Bone marrow smear; brightfield, 40× oil-immersion objective; cropped around one cell — 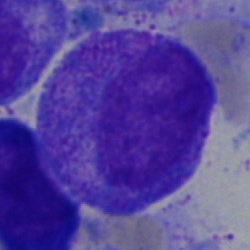
Morphological class = progranulocyte.